Bone marrow aspirate smear; brightfield, 40× oil-immersion objective — 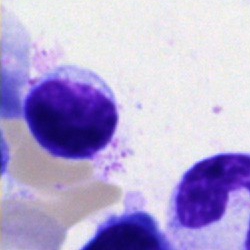Classification = lymphocyte.